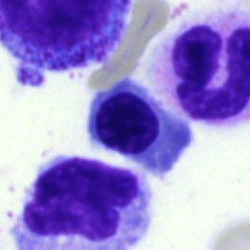
Specimen: bone marrow smear.
Morphological class: nucleated red cell.
Lineage: erythroid.